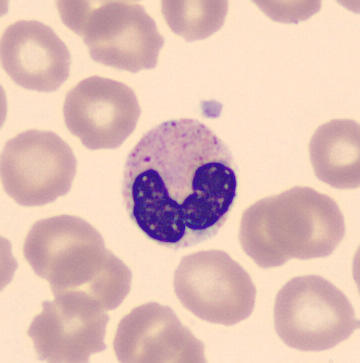

Morphological class: polymorphonuclear neutrophil.